250×250. Bone marrow smear: 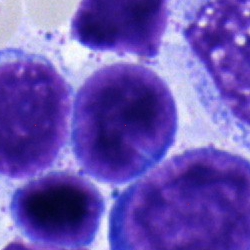 {"cell_type": "lymphocyte"}